Bone marrow aspirate smear
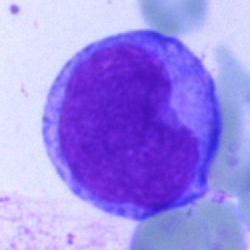 Morphology → blast.